Image size 250×250 · bone marrow aspirate smear · field centered on one cell — 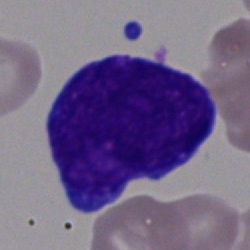

Specimen: bone marrow smear.
Morphological class: blast.